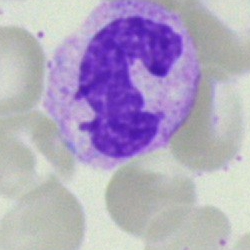

{"cell_type": "neutrophil (segmented)"}